Bone marrow aspirate smear; 250 by 250 pixels:
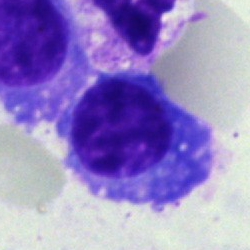 Q: What cell is this?
A: A plasma cell.